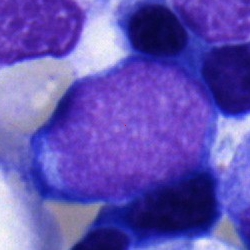

A blast.